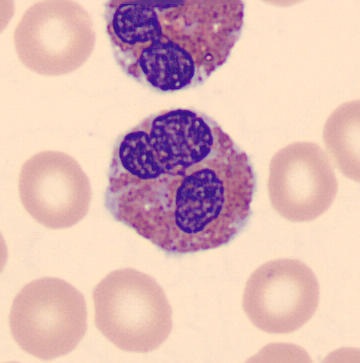 Cell = eosinophilic granulocyte. Preparation: Peripheral blood smear; 360×363.